Bone marrow aspirate smear: 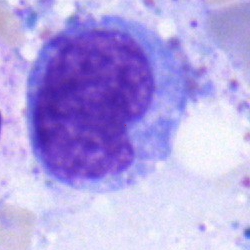

Specimen: bone marrow aspirate smear.
Morphological class: monocyte.
Lineage: myeloid.